Bone marrow aspirate smear; Pappenheim-stained; cropped around one cell — 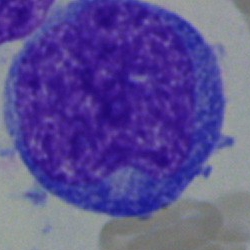The cell is blast cell.